Single-cell crop. Bone marrow aspirate smear. 40× oil immersion
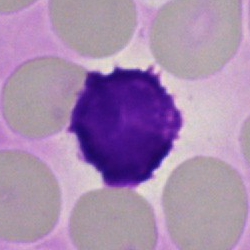
Artefact.